Cropped around one cell · bone marrow smear: 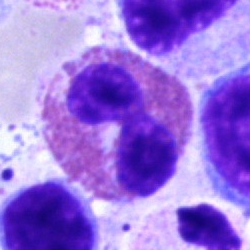
Morphology → eosinophil.